Peripheral blood smear: 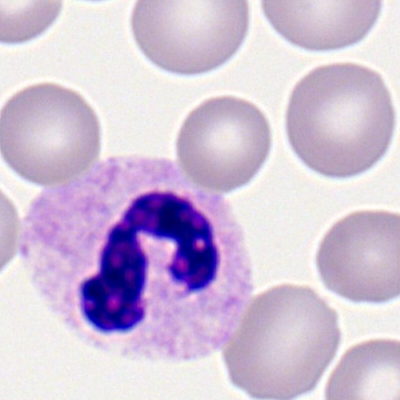
Showing a polymorphonuclear neutrophil.